40× oil immersion; 250×250 px; bone marrow smear
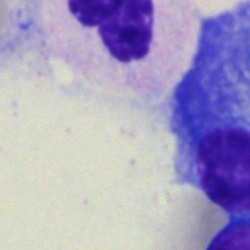

Morphology — artifact.